Peripheral blood smear.
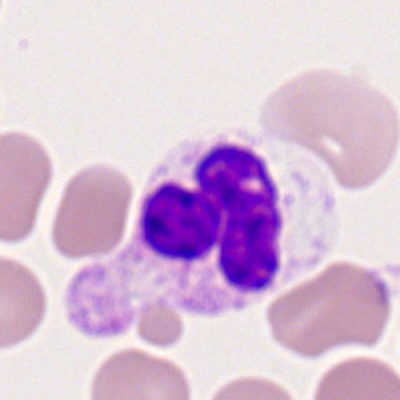

Cell — polymorphonuclear neutrophil.